Bone marrow smear
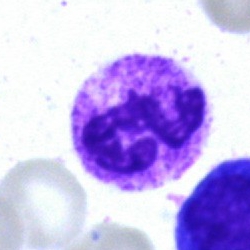 Cell = segmented neutrophil.